Cell of interest centered in the field; bone marrow aspirate smear
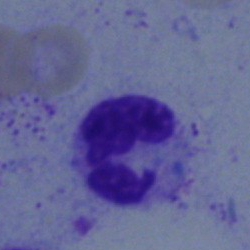
Morphology — polymorphonuclear neutrophil.